Bone marrow smear — 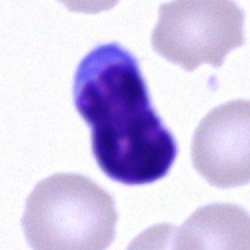

Morphology → lymphocyte.